Bone marrow aspirate smear:
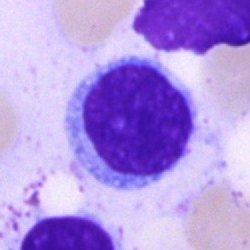 {"cell_type": "lymphocyte", "lineage": "lymphoid"}